Bone marrow smear: 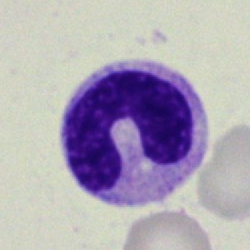

Specimen: bone marrow aspirate smear.
Morphological class: band neutrophil.